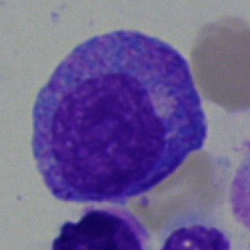
Cell: promyelocyte.